Bone marrow aspirate smear · single-cell crop.
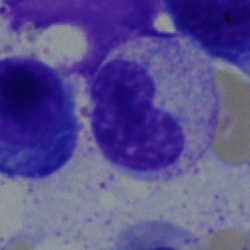Classification: stab cell.